Bone marrow aspirate smear
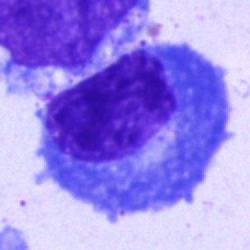 Showing a plasma cell.